Peripheral blood smear; 100× oil immersion, 14.14 px/µm
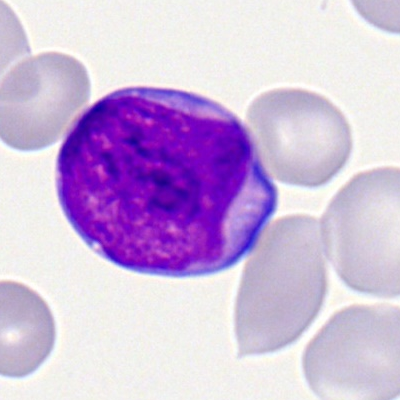 Morphology consistent with a myeloid blast.